Bone marrow aspirate smear
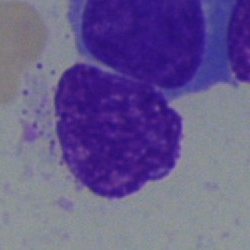
Classification = artefact.